Bone marrow aspirate smear · single-cell crop · 250×250: 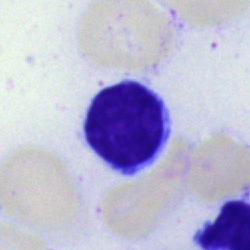 Cell type = lymphocyte.